Image size 250×250 · bone marrow aspirate smear: 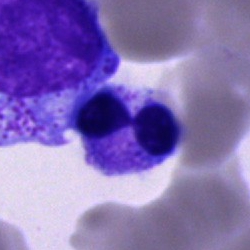Morphology consistent with a neutrophil (segmented).